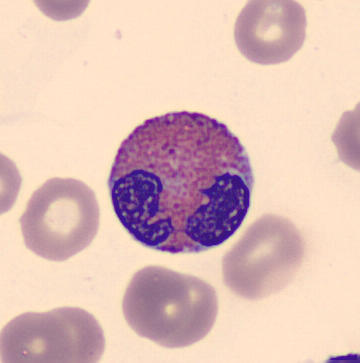 Morphological class = eosinophilic granulocyte.